Bone marrow aspirate smear.
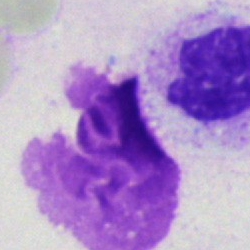 Cell = artifact.